Bone marrow smear — 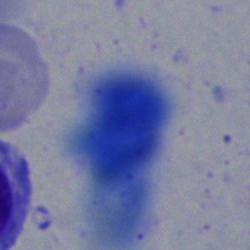 Q: What is shown here?
A: This is an artifact.